Single-cell crop. Bone marrow smear. May-Grünwald-Giemsa/Pappenheim stain:
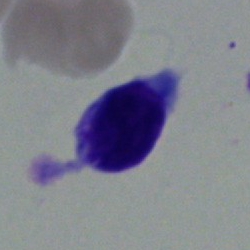 Classification: lymphocyte.